Bone marrow smear — 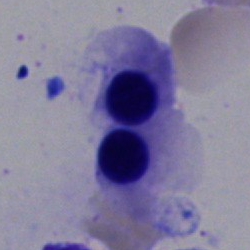 Morphology consistent with a normoblast.